Bone marrow smear.
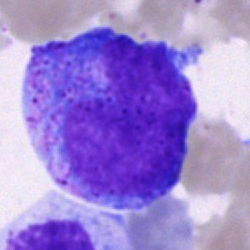Q: Identify the cell.
A: Progranulocyte.